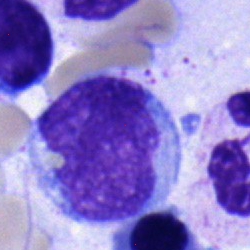Single-cell crop from a bone marrow smear: monocyte.